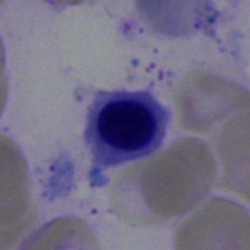
Normoblast.